Bone marrow aspirate smear; cropped around one cell:
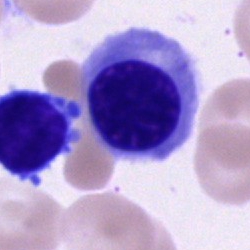
Erythroblast.